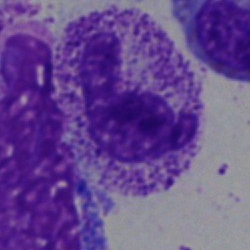

{"cell_type": "polymorphonuclear neutrophil", "lineage": "myeloid"}